Field centered on one cell; bone marrow aspirate smear; 40× objective, oil immersion — 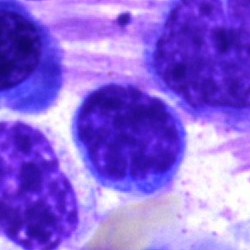

A lymphocyte.